Bone marrow aspirate smear; MGG-stained:
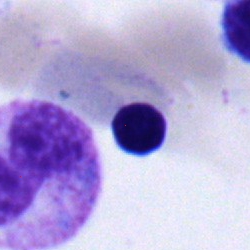
Impression — normoblast.